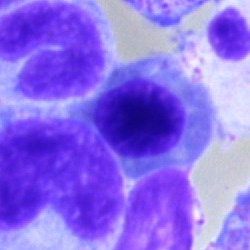 A nucleated red cell.